400 by 400 pixels. Peripheral blood film.
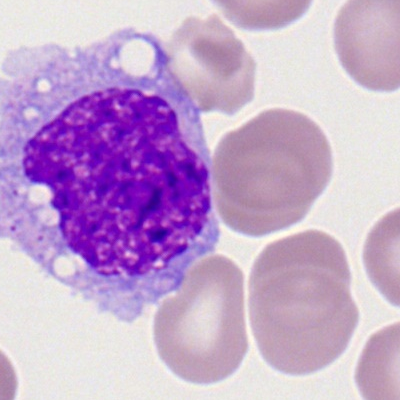Impression — monocyte.